Bone marrow aspirate smear: 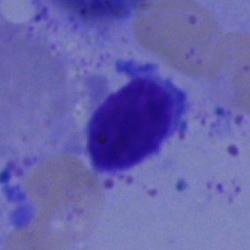 Morphology — lymphocyte.